Bone marrow aspirate smear — 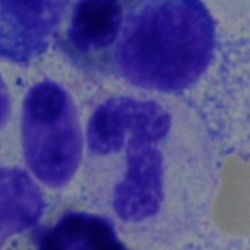
Q: Identify the cell.
A: Band-form neutrophil.